Bone marrow smear.
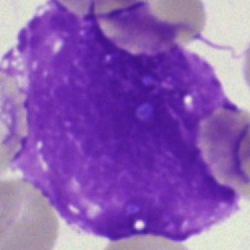
Cell type = artifact.